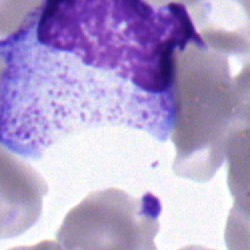The cell shown is a myelocyte.